Peripheral blood film:
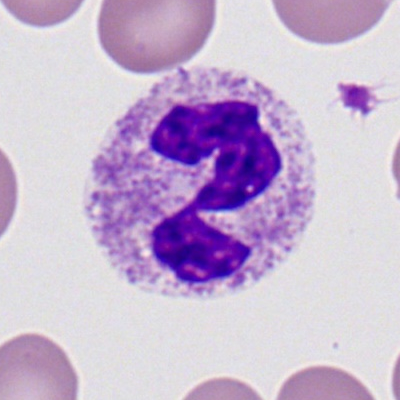
Morphological class: neutrophil (segmented).